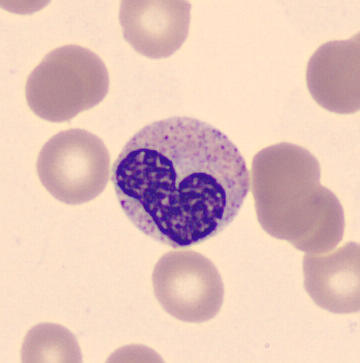Peripheral blood film, cell at the center — band-form neutrophil.